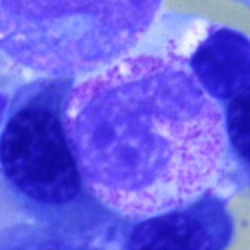 Cell — stab cell.